Brightfield microscopy, 40× oil immersion · bone marrow aspirate smear — 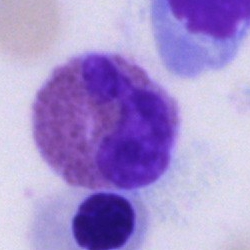
Cell — eosinophil.